Field centered on one cell. Bone marrow smear
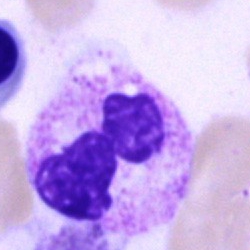

Showing a neutrophil (segmented).